Peripheral blood film
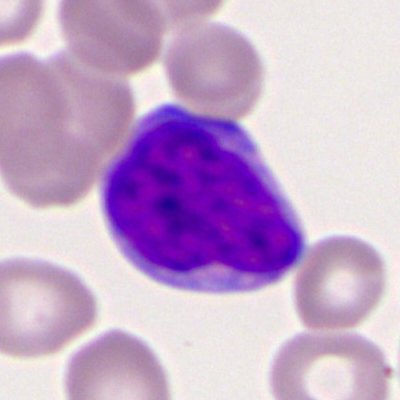

The cell shown is a myeloblast.